40× oil immersion · bone marrow aspirate smear:
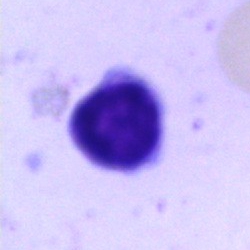
Morphology — lymphocyte.